Bone marrow smear · brightfield microscopy, 40× oil immersion · May-Grünwald-Giemsa/Pappenheim stain:
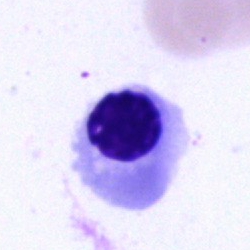 This is an erythroblast.